Bone marrow smear:
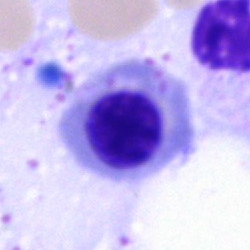Impression → normoblast.